Field centered on one cell; bone marrow aspirate smear — 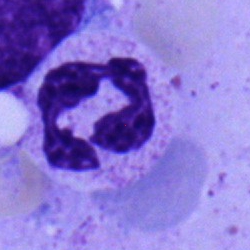 Specimen: bone marrow aspirate smear.
Cell: neutrophil (segmented).
Lineage: myeloid.